Bone marrow smear
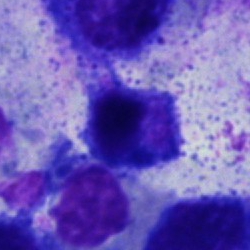

Showing an artifact.